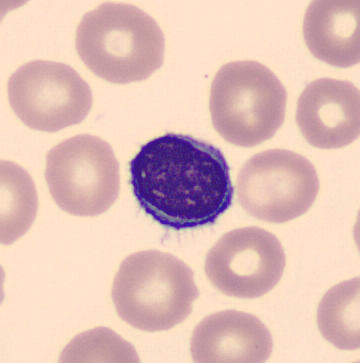
Showing a lymphocyte.